Bone marrow aspirate smear:
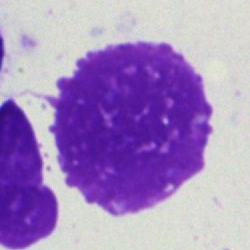Impression → artifact.